Peripheral blood smear.
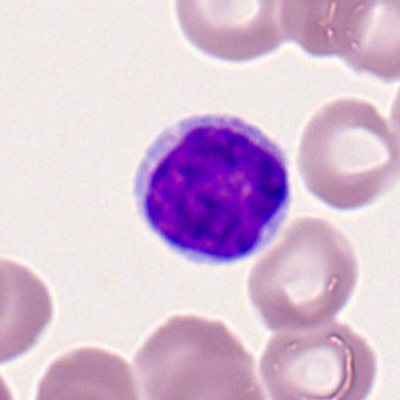
Cell at the center identified as a typical lymphocyte.